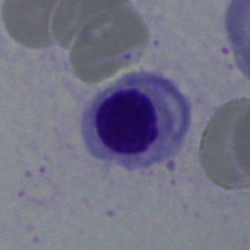

Showing an erythroblast.